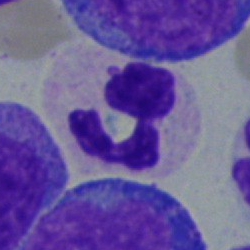

Cell type — segmented neutrophil.